Bone marrow aspirate smear; MGG-stained — 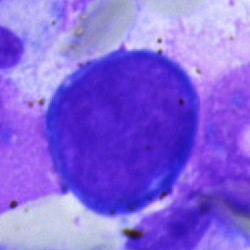 Q: What is the morphological classification of this cell?
A: A proerythroblast.